Bone marrow aspirate smear:
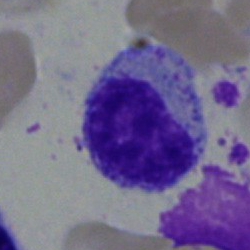

Myelocyte.